May-Grünwald-Giemsa/Pappenheim stain; bone marrow smear.
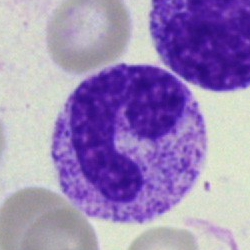Morphology → neutrophil (band).